Bone marrow aspirate smear: 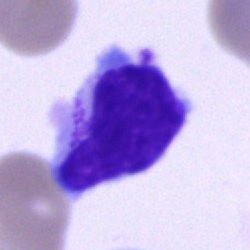 {"cell_type": "lymphocyte", "lineage": "lymphoid"}